Bone marrow smear: 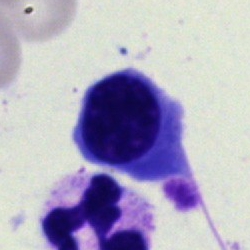
Specimen: bone marrow smear.
Morphological class: nucleated red cell.